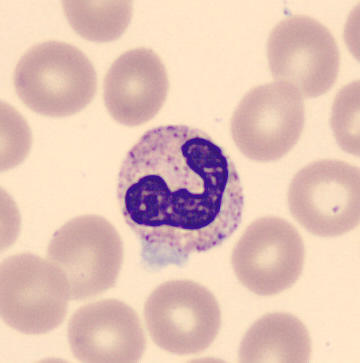Peripheral blood film. Showing a band neutrophil.